Bone marrow smear.
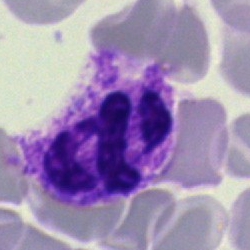
Impression — segmented neutrophil.